Bone marrow aspirate smear; cropped around one cell
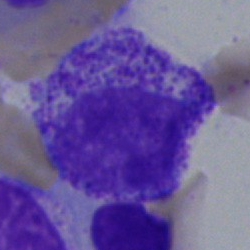 Q: What is the morphological classification of this cell?
A: Myelocyte.